250×250. Bone marrow aspirate smear. Brightfield, 40× oil-immersion objective
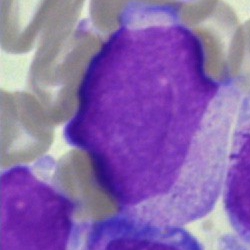 Impression → monocyte.